Bone marrow aspirate smear
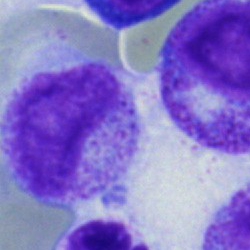Specimen: bone marrow smear.
Cell: metamyelocyte.
Lineage: myeloid.